Bone marrow smear · image size 250×250
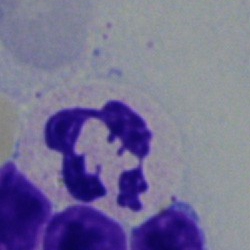Cell = segmented neutrophil.